Cropped around one cell · bone marrow smear
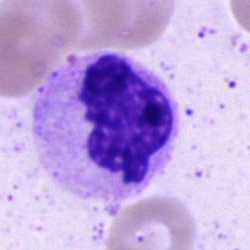

Cell at the center identified as a segmented neutrophil.